Bone marrow aspirate smear · May-Grünwald-Giemsa stain · 40× oil immersion: 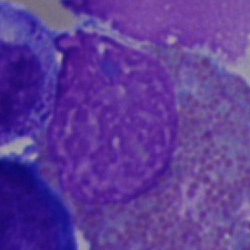
{"cell_type": "eosinophilic granulocyte"}